Cropped around one cell; 250 by 250 pixels; bone marrow aspirate smear — 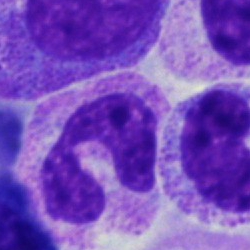
This is a segmented neutrophil.